Bone marrow smear:
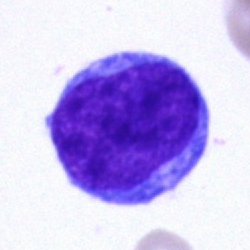

The cell shown is a blast.